Bone marrow smear. 250×250 px.
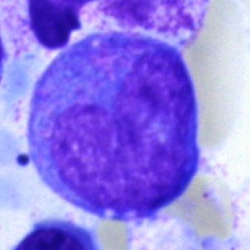

A promyelocyte.